Cropped around one cell; May-Grünwald-Giemsa/Pappenheim stain; bone marrow aspirate smear:
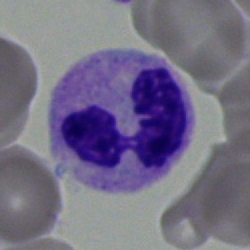
A polymorphonuclear neutrophil.